MGG-stained; 40× oil immersion; bone marrow aspirate smear.
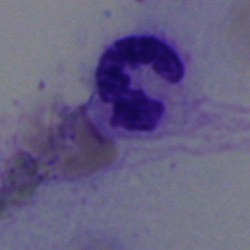 Showing a polymorphonuclear neutrophil.